Bone marrow smear: 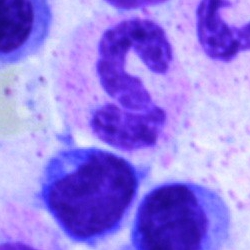

The cell shown is a neutrophil (segmented).